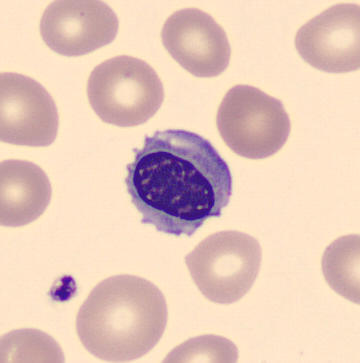 {"cell_type": "nucleated red blood cell", "lineage": "erythroid"}

Image: Peripheral blood smear; 360 by 363 pixels.